May-Grünwald-Giemsa stain · bone marrow aspirate smear · 250 by 250 pixels:
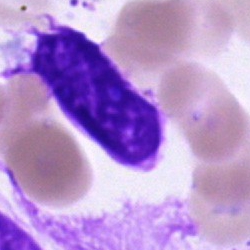Cell: artefact.